Bone marrow aspirate smear
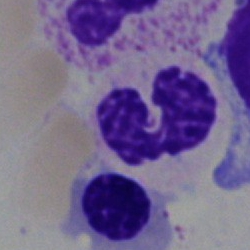Morphology consistent with a polymorphonuclear neutrophil.